Peripheral blood film.
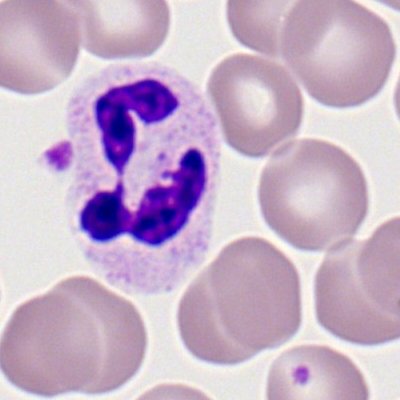
Cell type: neutrophil (segmented).